Cell of interest centered in the field · bone marrow smear · 40× objective, oil immersion:
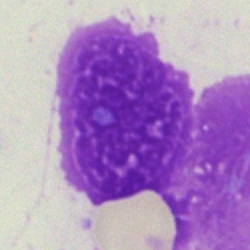

Morphology consistent with an artefact.